Bone marrow smear; 250×250.
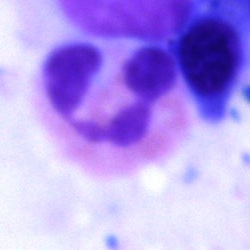

Cell type = neutrophil (segmented).